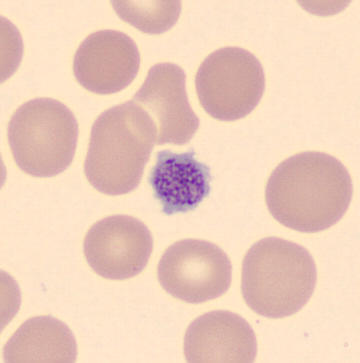360 by 363 pixels. Peripheral blood film.
A platelet (thrombocyte).